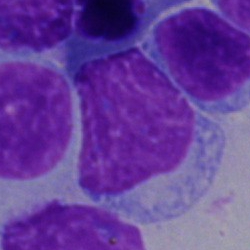
Bone marrow aspirate smear, cell at the center — blast.